Bone marrow smear
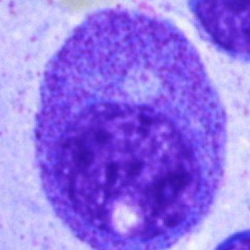
Specimen: bone marrow aspirate smear.
Cell type: myelocyte.